Bone marrow smear
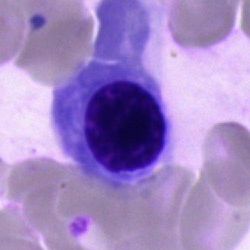 Q: Identify the cell.
A: It is a nucleated red blood cell.